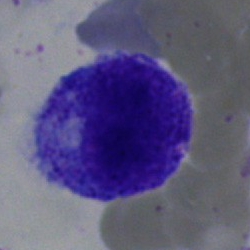
This is a progranulocyte.